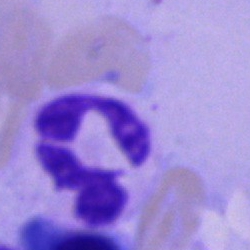Cell = polymorphonuclear neutrophil.